Brightfield, 40× oil-immersion objective. Bone marrow aspirate smear
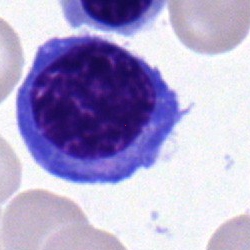 The cell type is erythroblast.